Image size 250×250; bone marrow smear.
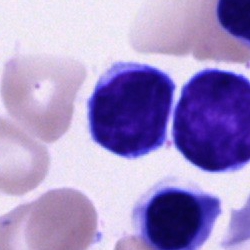 Specimen: bone marrow smear.
Cell: lymphocyte.
Lineage: lymphoid.